250 by 250 pixels. MGG-stained. Bone marrow aspirate smear.
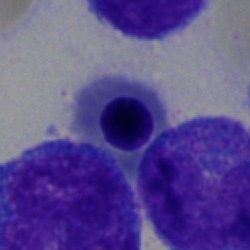Impression → normoblast.